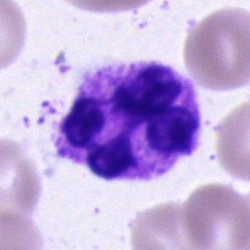 Impression → neutrophil (segmented).